Bone marrow smear — 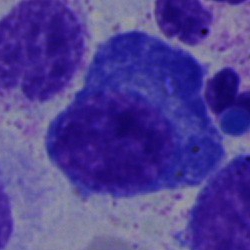Showing a plasmacyte.